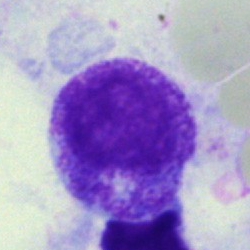

Showing a promyelocyte.